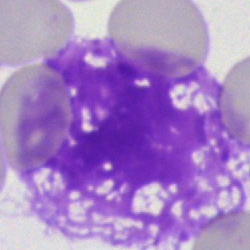Morphological class — artifact.